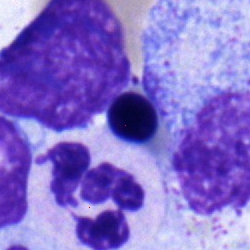

Erythroblast.